Bone marrow smear; 250×250 px
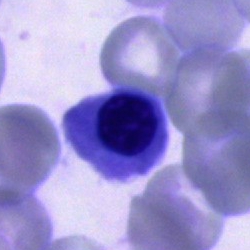Cell at the center identified as an erythroblast.